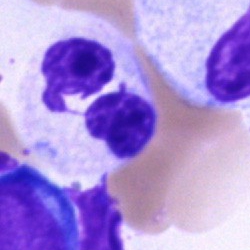

Single-cell crop from a bone marrow smear: polymorphonuclear neutrophil.